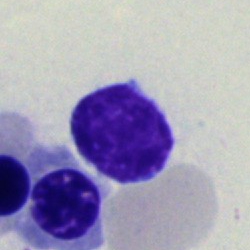 Morphology consistent with a lymphocyte.